Bone marrow aspirate smear:
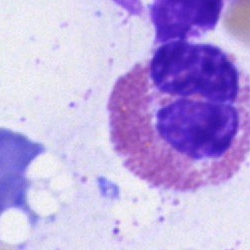 Cell type = eosinophilic granulocyte.